Bone marrow aspirate smear — 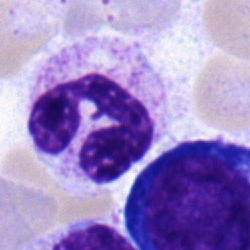

Q: Which cell type is shown here?
A: Stab cell.